Bone marrow smear: 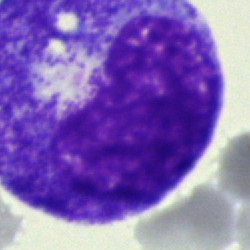
Showing a progranulocyte.